Bone marrow smear. Field centered on one cell:
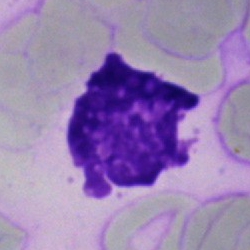

{"cell_type": "artefact"}